Bone marrow aspirate smear
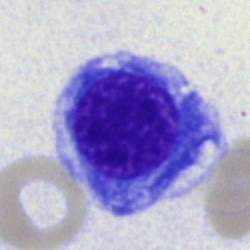
Morphology consistent with a normoblast.